Peripheral blood smear:
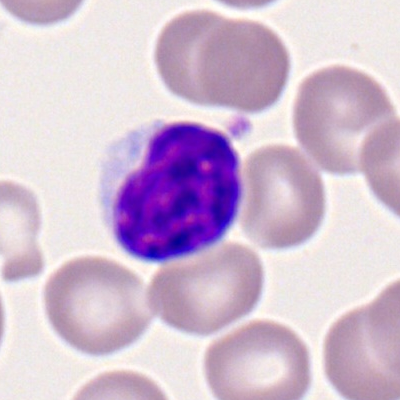Morphology — lymphocyte.